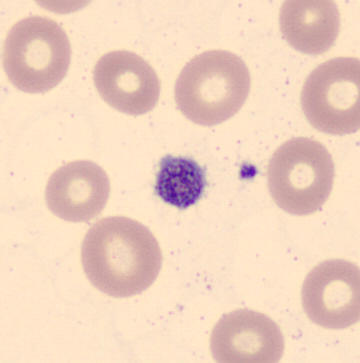

The cell type is platelet.